Bone marrow smear; brightfield microscopy, 40× oil immersion; 250×250: 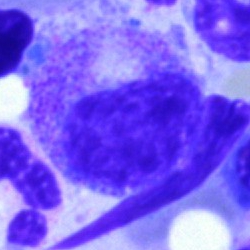

A myelocyte.